Single-cell crop; bone marrow aspirate smear
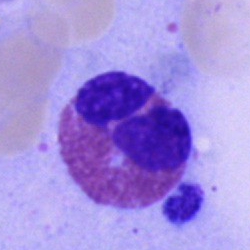
Cell = basophilic granulocyte.